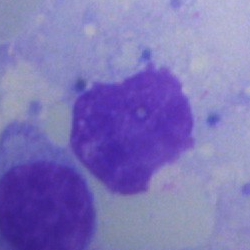Cell: artifact.